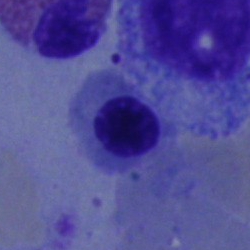

Q: Which cell type is shown here?
A: An erythroblast.